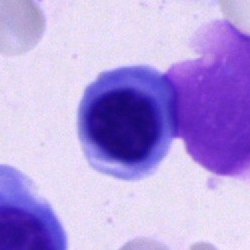Showing a nucleated red blood cell.